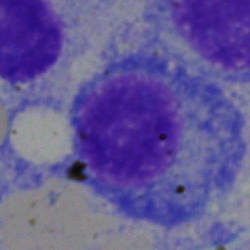Classification — plasmacyte.